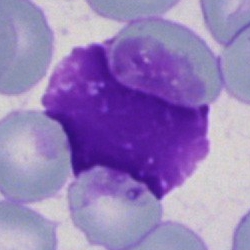
Impression — artefact.